Bone marrow aspirate smear — 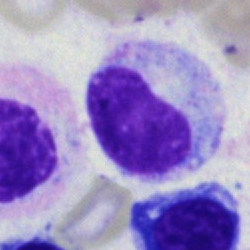 Showing a metamyelocyte.